Peripheral blood smear:
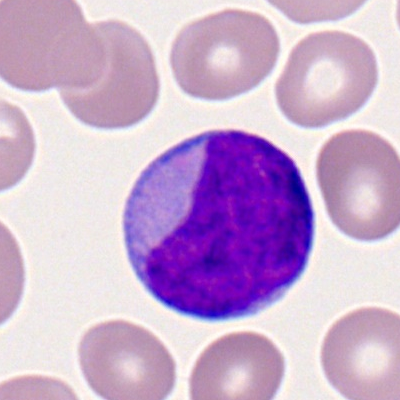
Q: What cell is this?
A: Myeloid blast.